Bone marrow smear: 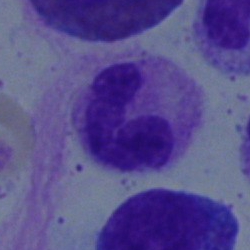
Morphology → neutrophil (band).